MGG-stained · bone marrow aspirate smear · brightfield microscopy, 40× oil immersion: 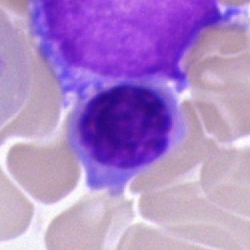
Cell type = nucleated red blood cell.